40× oil immersion · bone marrow smear:
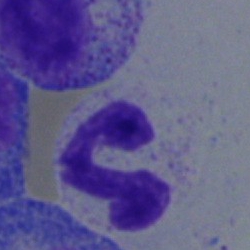
The cell is segmented neutrophil.